Field centered on one cell · 250 by 250 pixels · bone marrow smear
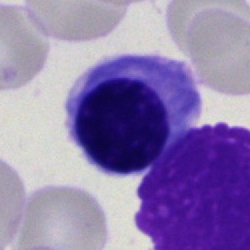Specimen: bone marrow smear.
Morphological class: normoblast.